Bone marrow smear:
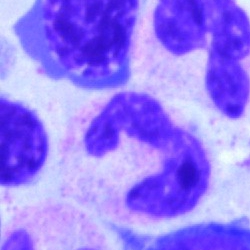This is a polymorphonuclear neutrophil.